Bone marrow aspirate smear:
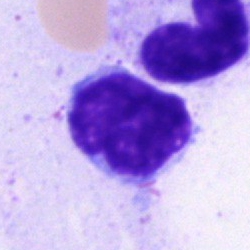
Lymphocyte.